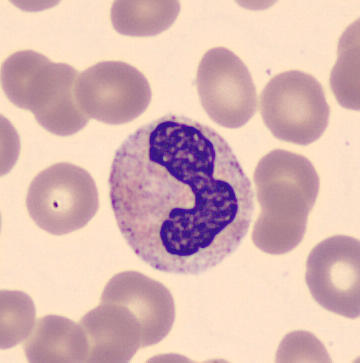The cell shown is a neutrophil (band).